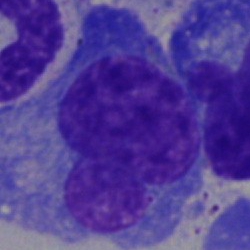
Q: What is shown here?
A: It is a plasma cell.